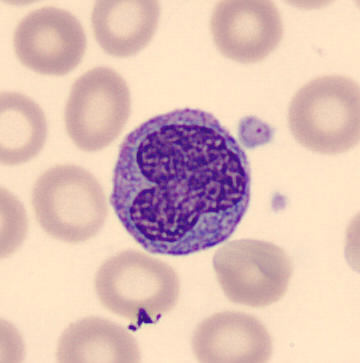A monocyte.

Peripheral blood film.